250×250 px; bone marrow smear — 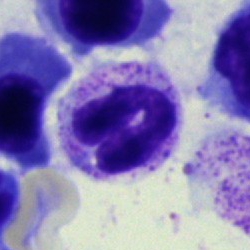
Classification — neutrophil (segmented).